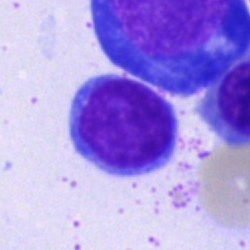Q: What cell is this?
A: It is a lymphocyte.